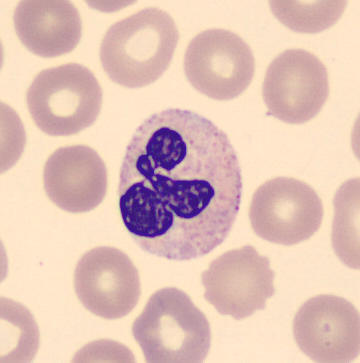

Image: Peripheral blood smear; 360×363 px.
A polymorphonuclear neutrophil.